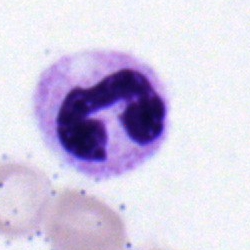 Impression — polymorphonuclear neutrophil.